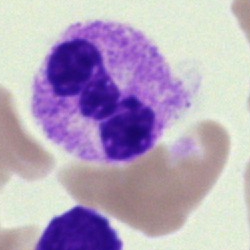

This is a neutrophil (segmented).